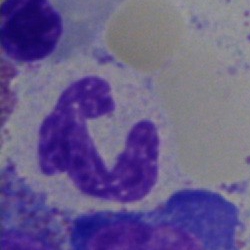
Polymorphonuclear neutrophil.